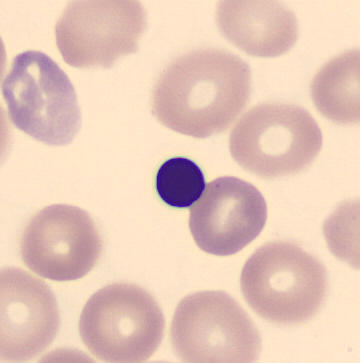

Peripheral blood smear. Nucleated red blood cell.